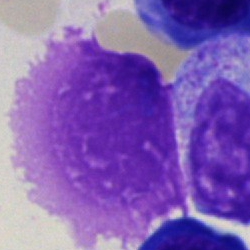 Classification — artefact.